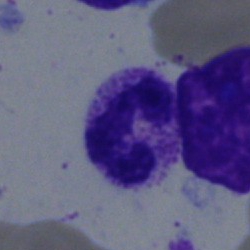
Single-cell crop from a bone marrow smear: neutrophil (segmented).